Bone marrow aspirate smear · brightfield, 40× oil-immersion objective:
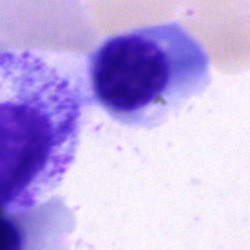 Q: Which cell type is shown here?
A: A normoblast.